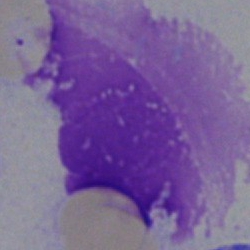
An artefact.